Bone marrow aspirate smear:
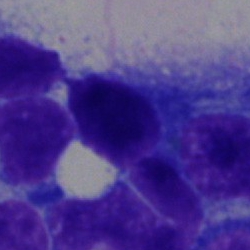The cell type is unidentifiable cell.